Bone marrow smear
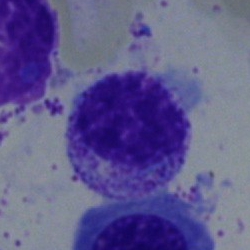
Impression → myelocyte.